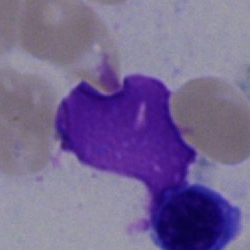

Impression → artefact.